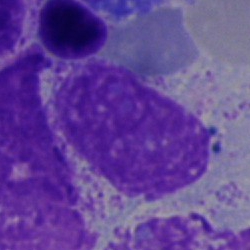
Q: What is shown here?
A: It is an artefact.